Bone marrow aspirate smear: 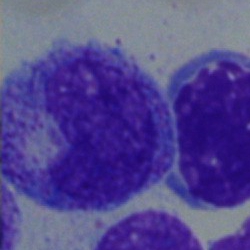
Morphology — metamyelocyte.